Bone marrow aspirate smear · May-Grünwald-Giemsa stain.
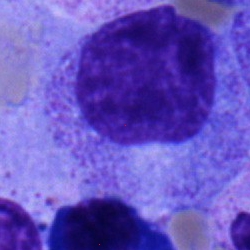
Showing a myelocyte.